Peripheral blood smear. Field centered on one cell
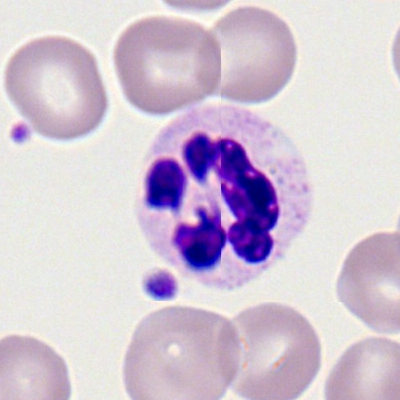Classification = neutrophil (segmented).